Bone marrow aspirate smear · May-Grünwald-Giemsa/Pappenheim stain
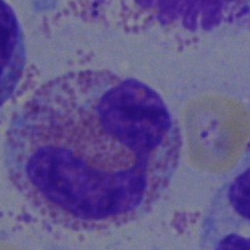
Showing an eosinophilic granulocyte.